Brightfield microscopy, 40× oil immersion. Bone marrow smear: 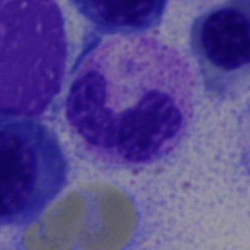A neutrophil (band).